Bone marrow smear — 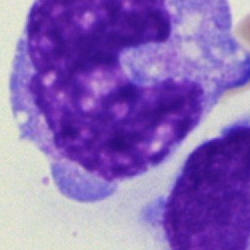Q: What cell is this?
A: This is a monocyte.